Bone marrow smear. Cropped around one cell — 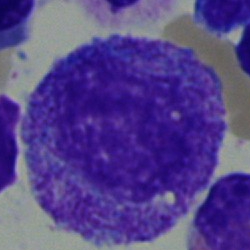Cell at the center identified as a promyelocyte.